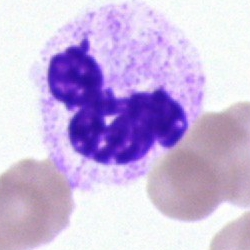
Showing a segmented neutrophil.